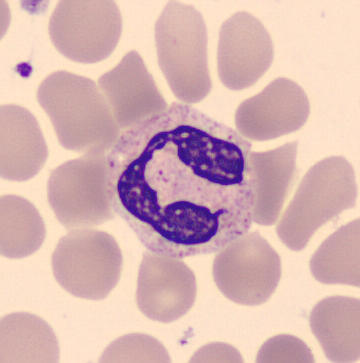

Neutrophil (segmented).

Image: Peripheral blood film · 360×363.